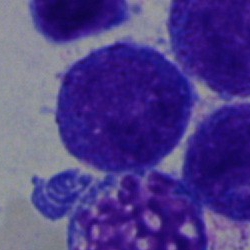 Bone marrow aspirate smear, cell at the center — blast cell.